Bone marrow aspirate smear:
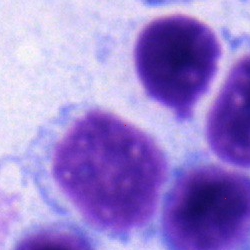 Morphological class = lymphocyte.